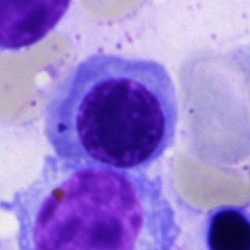

Specimen: bone marrow aspirate smear.
Morphological class: nucleated red cell.